Bone marrow smear.
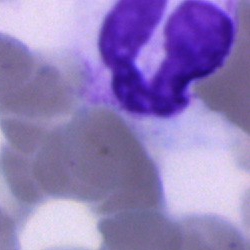Showing a segmented neutrophil.